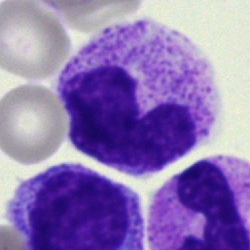

The cell shown is a band neutrophil.